Bone marrow aspirate smear; MGG-stained — 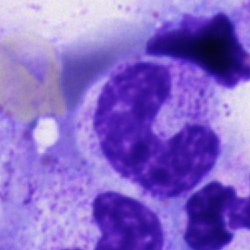This is a stab cell.